Bone marrow smear. 250×250. Field centered on one cell:
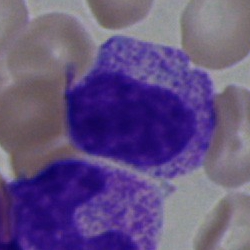

Specimen: bone marrow aspirate smear.
Morphological class: myelocyte.
Lineage: myeloid.